May-Grünwald-Giemsa stain; bone marrow aspirate smear; 40× oil immersion: 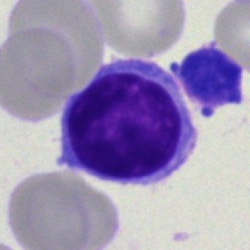
Impression — lymphocyte.